Bone marrow aspirate smear
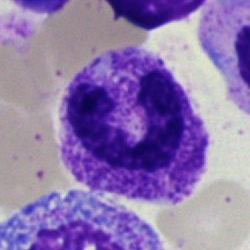A segmented neutrophil.